Field centered on one cell; bone marrow aspirate smear: 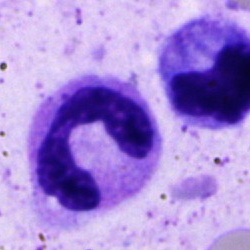

Q: What is shown here?
A: A segmented neutrophil.